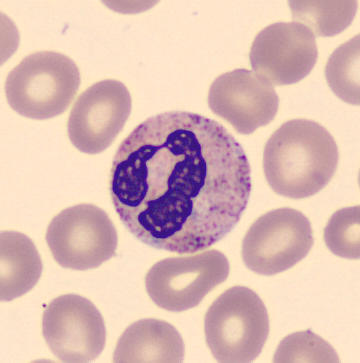 Peripheral blood film.

Cell type: neutrophil (segmented).